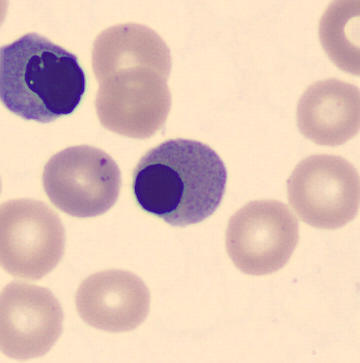 An erythroblast.
Peripheral blood smear · 360×363 px.